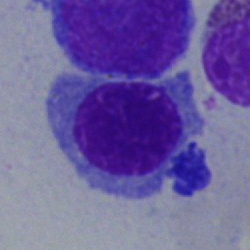

The cell type is nucleated red cell.